Bone marrow aspirate smear
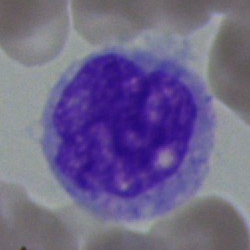
Specimen: bone marrow aspirate smear.
Morphological class: monocyte.
Lineage: myeloid.